Bone marrow smear. 250×250 px — 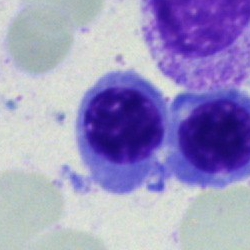
Impression → nucleated red blood cell.